Bone marrow smear: 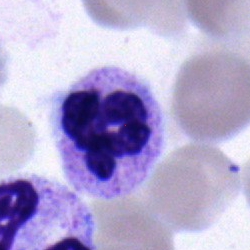

Q: Which cell type is shown here?
A: It is a segmented neutrophil.